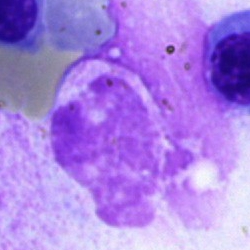The cell type is artefact.